Bone marrow aspirate smear — 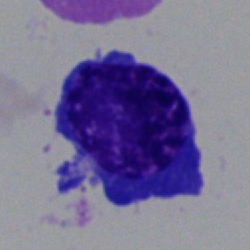
Specimen: bone marrow aspirate smear.
Cell type: erythroblast.
Lineage: erythroid.